Bone marrow smear; cropped around one cell.
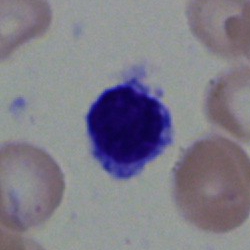 Morphological class: lymphocyte.